Bone marrow smear.
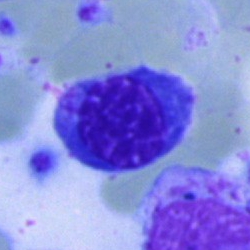Specimen: bone marrow aspirate smear.
Cell type: normoblast.
Lineage: erythroid.